Bone marrow smear — 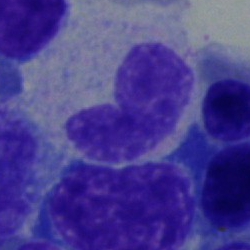
The cell shown is a neutrophil (band).